Bone marrow smear
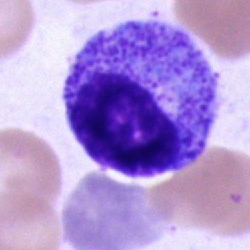 Q: Which cell type is shown here?
A: Progranulocyte.